Bone marrow smear
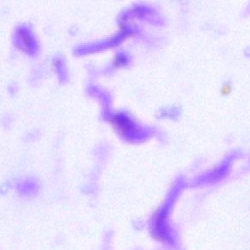Showing an artefact.